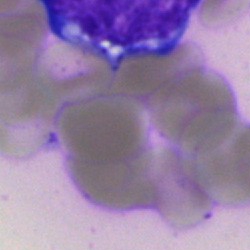 Cell — artifact.